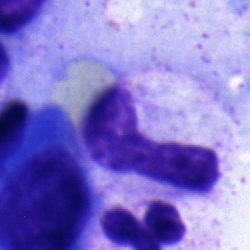
Q: What type of cell is this?
A: Band neutrophil.